Bone marrow aspirate smear — 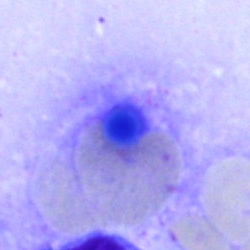 Showing an artefact.